Bone marrow aspirate smear
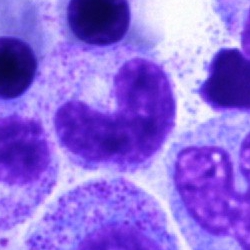
Showing a neutrophil (band).